Cell of interest centered in the field. Bone marrow smear.
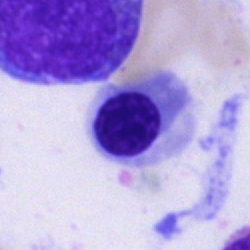 This is a normoblast.